Bone marrow aspirate smear.
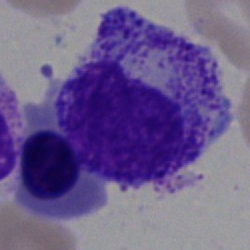 Specimen: bone marrow aspirate smear.
Classification: myelocyte.
Lineage: myeloid.